Bone marrow aspirate smear
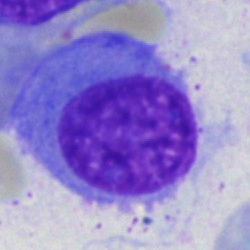Specimen: bone marrow aspirate smear.
Cell type: plasma cell.
Lineage: lymphoid.